Bone marrow smear · Pappenheim-stained
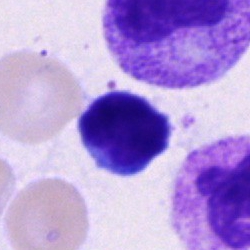 This is a lymphocyte.